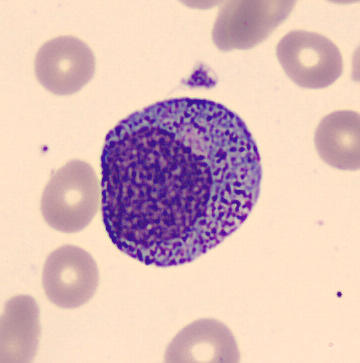 Specimen: peripheral blood smear.
Cell type: progranulocyte.